Bone marrow aspirate smear — 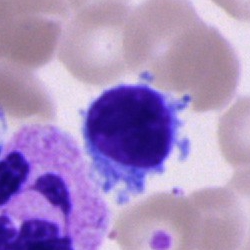A lymphocyte.